Peripheral blood smear; field centered on one cell — 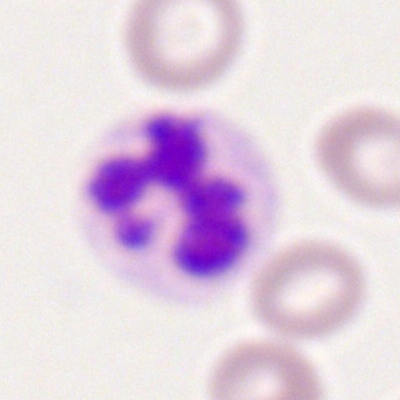Cell type: polymorphonuclear neutrophil.